Bone marrow smear:
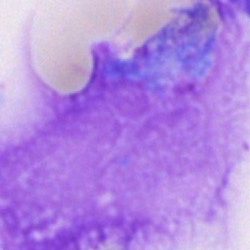
The cell shown is an artefact.